Bone marrow aspirate smear. Brightfield, 40× oil-immersion objective
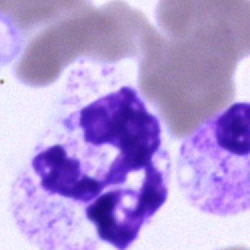 Q: What is shown here?
A: A polymorphonuclear neutrophil.